Brightfield, 40× oil-immersion objective; bone marrow smear.
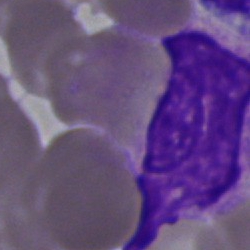Artifact.